Peripheral blood smear — 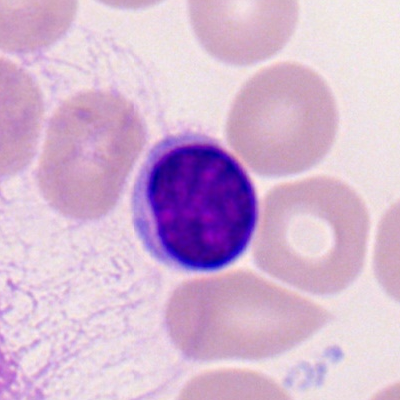
Showing a typical lymphocyte.